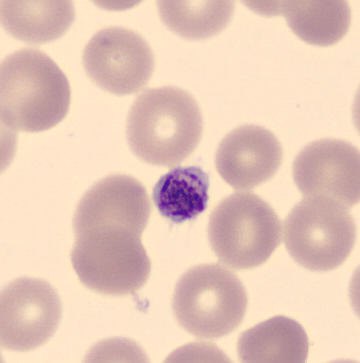

The classification is platelet (thrombocyte).